Brightfield microscopy, 40× oil immersion. Bone marrow aspirate smear — 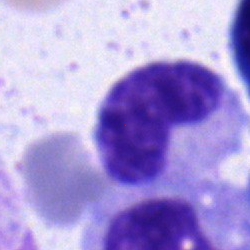
Cell type: neutrophil (band).